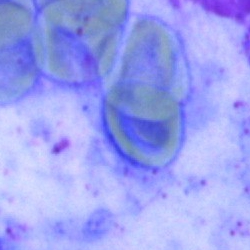

Cell: artifact.